40× oil immersion. Image size 250×250. Bone marrow smear.
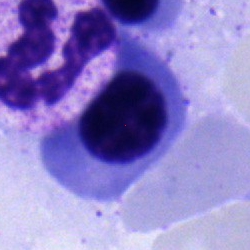Showing a normoblast.